Bone marrow smear
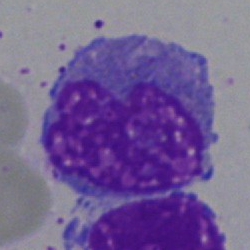{"cell_type": "monocyte"}